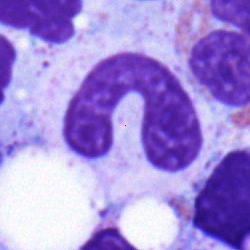 Cell = band neutrophil.